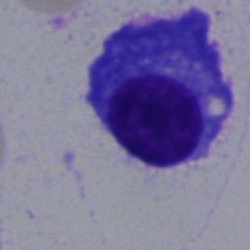 Q: What is the morphological classification of this cell?
A: This is a plasma cell.